Bone marrow aspirate smear:
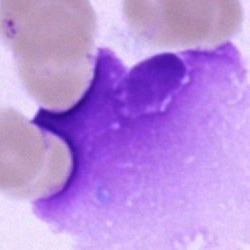

Morphology consistent with an artifact.